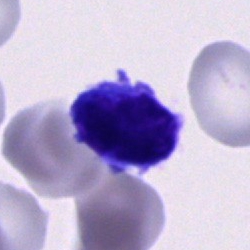Cell = unidentifiable cell.